Bone marrow aspirate smear · 250×250 — 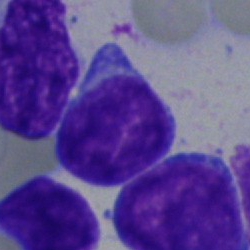Morphology — blast.